Bone marrow smear
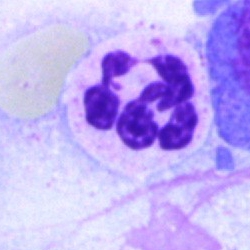

This is a segmented neutrophil.